Bone marrow smear
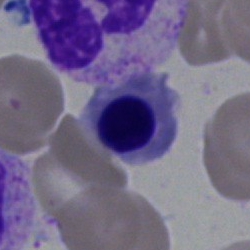Specimen: bone marrow aspirate smear.
Cell type: normoblast.